Bone marrow smear — 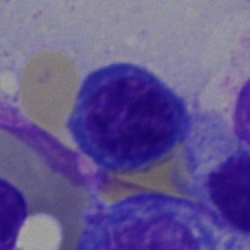Q: Identify the cell.
A: An erythroblast.